Bone marrow smear:
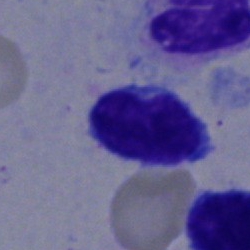{"cell_type": "lymphocyte", "lineage": "lymphoid"}